Bone marrow aspirate smear.
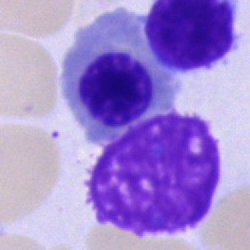 Morphological class: nucleated red blood cell.